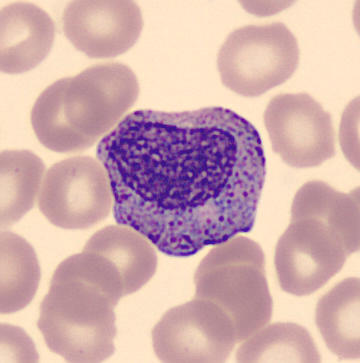

Peripheral blood film, cell at the center — myelocyte.